Bone marrow smear.
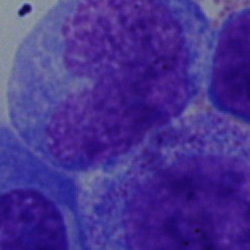 Morphology consistent with a monocyte.